Bone marrow aspirate smear — 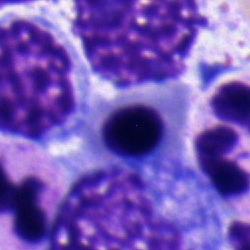

Impression → nucleated red blood cell.